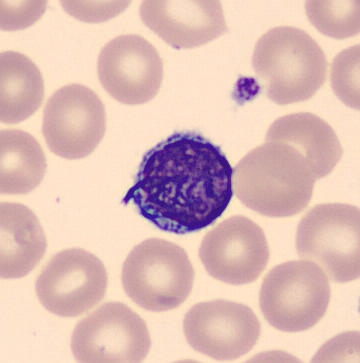

Cell — lymphocyte.
Automated cell imaging (CellaVision DM96) · peripheral blood film · May Grünwald-Giemsa stain.